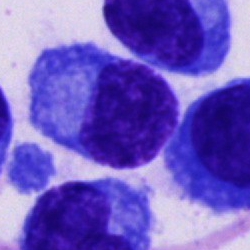

Morphology → plasmacyte.